250 by 250 pixels · bone marrow smear:
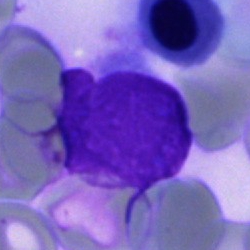
Cell = artefact.